Bone marrow smear; MGG-stained: 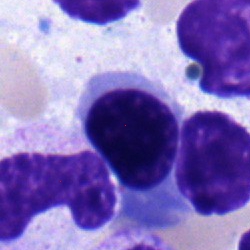

Cell — normoblast.